Brightfield, 40× oil-immersion objective · bone marrow smear · field centered on one cell — 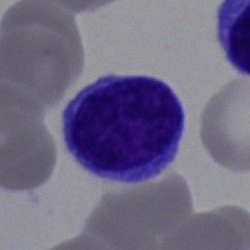Morphology → lymphocyte.